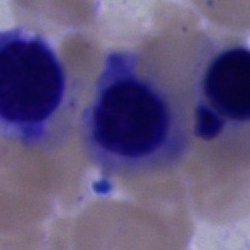
Q: What is the morphological classification of this cell?
A: Normoblast.